Bone marrow aspirate smear. Brightfield, 40× oil-immersion objective.
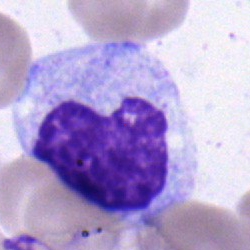Cell — myelocyte.